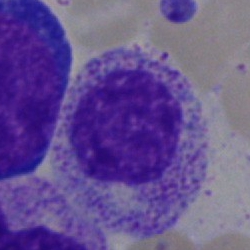
A myelocyte on a bone marrow smear.